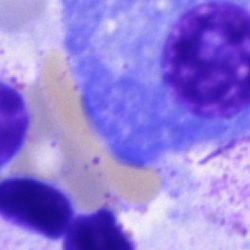Morphology consistent with a plasma cell.